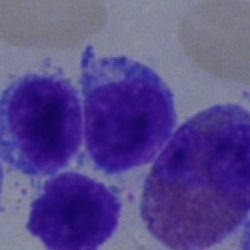

Q: Which cell type is shown here?
A: A lymphocyte.